Bone marrow aspirate smear. May-Grünwald-Giemsa stain. Brightfield microscopy, 40× oil immersion — 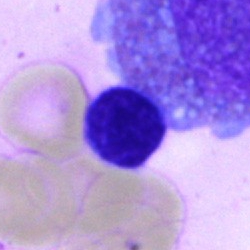Cell type = artifact.